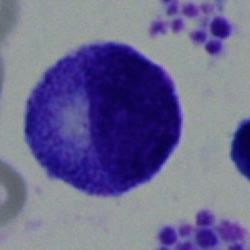
Impression — myelocyte.